250×250. Single-cell crop. Bone marrow aspirate smear — 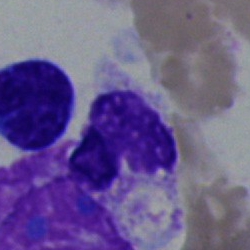
Showing a neutrophil (band).